Romanowsky stain · peripheral blood smear:
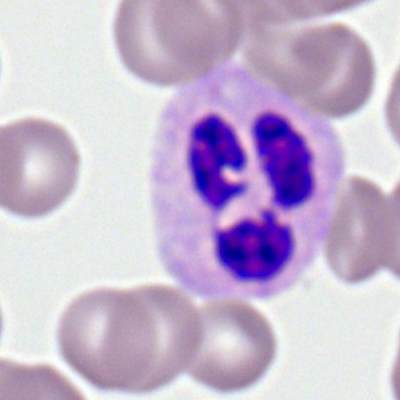

Q: What type of cell is this?
A: A segmented neutrophil.